Cropped around one cell · bone marrow aspirate smear
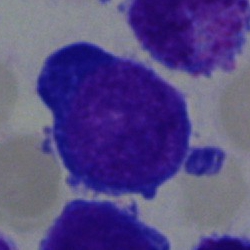

Classification — nucleated red cell.